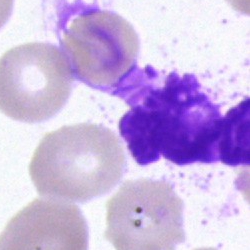An artifact.